Peripheral blood smear — 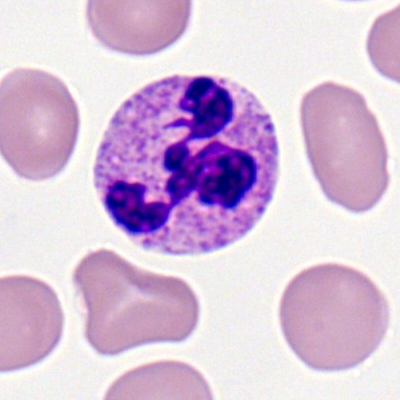{"cell_type": "segmented neutrophil"}